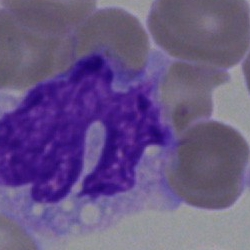Cell: monocyte.